Bone marrow smear
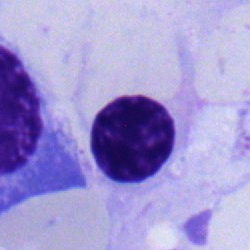 Classification = nucleated red blood cell.